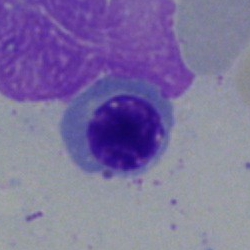

Q: Identify the cell.
A: A normoblast.